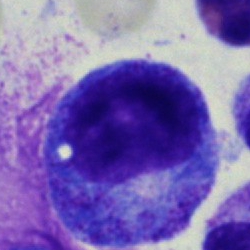Q: What is the morphological classification of this cell?
A: This is a promyelocyte.